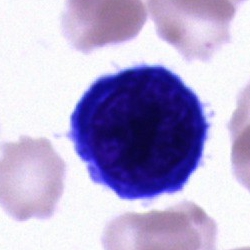Cell type: pronormoblast.